Single-cell crop · Pappenheim-stained · bone marrow aspirate smear
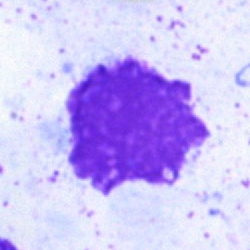
The cell is artefact.